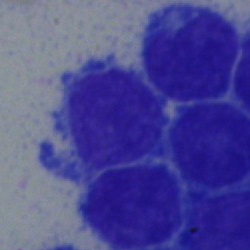 This is a lymphocyte.